250 by 250 pixels. Bone marrow aspirate smear: 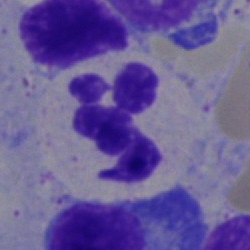
Cell at the center identified as a neutrophil (segmented).